250 by 250 pixels; bone marrow aspirate smear; May-Grünwald-Giemsa stain: 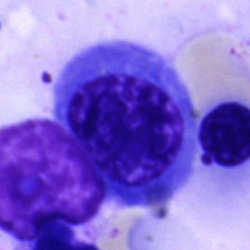

Impression — nucleated red cell.